Bone marrow aspirate smear — 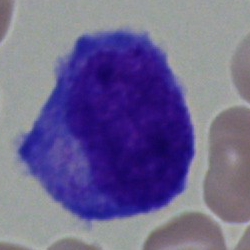 Promyelocyte.